Cell of interest centered in the field · 40× oil immersion · bone marrow aspirate smear.
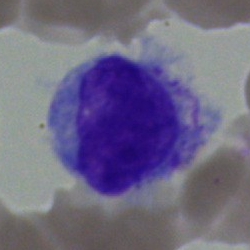 Q: What type of cell is this?
A: A monocyte.